Bone marrow aspirate smear · single-cell crop · MGG-stained:
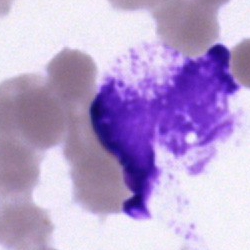 The cell type is artefact.